Bone marrow aspirate smear: 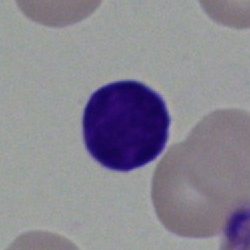
The classification is lymphocyte.